Brightfield microscopy, 40× oil immersion; bone marrow aspirate smear; May-Grünwald-Giemsa/Pappenheim stain: 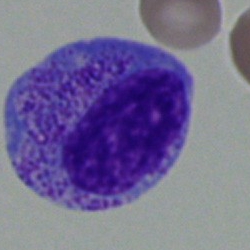

Q: What is shown here?
A: This is a progranulocyte.